Bone marrow aspirate smear; cell of interest centered in the field.
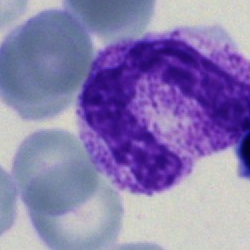 The cell shown is a neutrophil (band).